Peripheral blood film; cropped around one cell; Romanowsky stain — 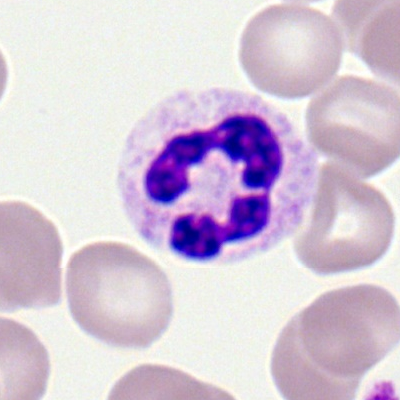Showing a polymorphonuclear neutrophil.